Bone marrow smear. Brightfield, 40× oil-immersion objective — 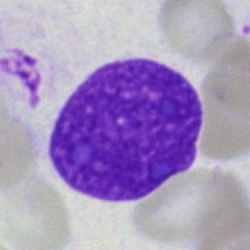 Impression — artifact.